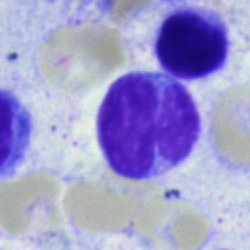

The cell type is lymphocyte.